Peripheral blood film · Romanowsky-type stain · 400×400:
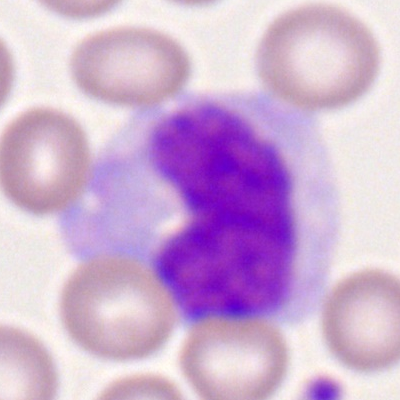 The morphological class is monocyte.